Bone marrow smear:
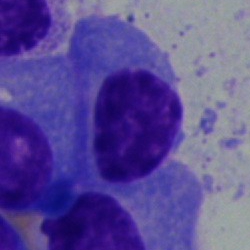
Showing a plasma cell.